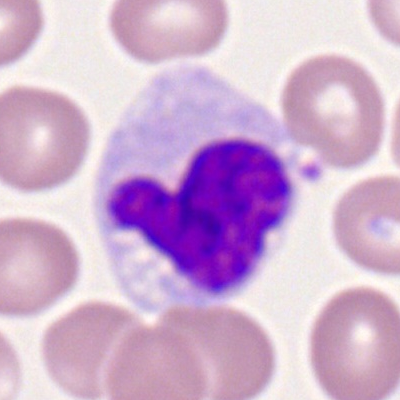 Impression → monocyte.